Bone marrow smear:
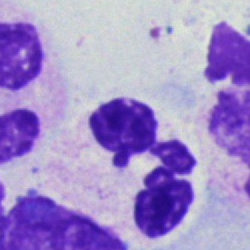 Impression → segmented neutrophil.